Romanowsky stain · peripheral blood film: 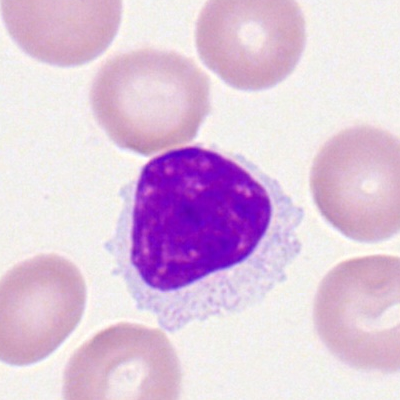Cell — lymphocyte.